Peripheral blood film: 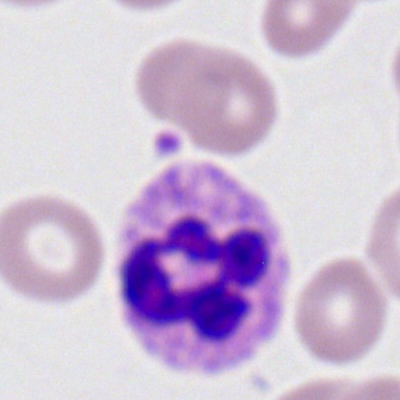 A segmented neutrophil.